Bone marrow aspirate smear — 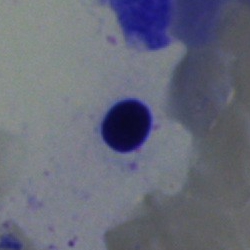{"cell_type": "nucleated red blood cell"}